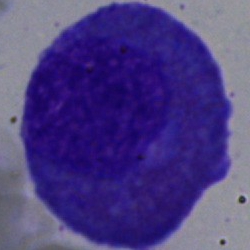Cell type = eosinophilic granulocyte.